Bone marrow smear · field centered on one cell · May-Grünwald-Giemsa stain.
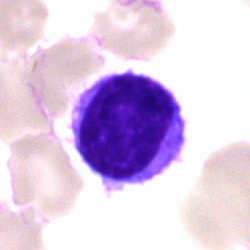
Cell at the center identified as a lymphocyte.